Bone marrow aspirate smear: 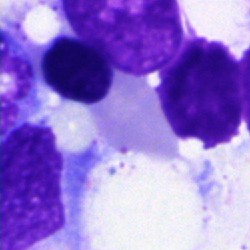The morphological class is nucleated red cell.